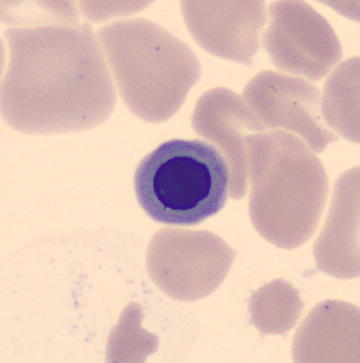
Cell type = nucleated red blood cell.
Peripheral blood film.